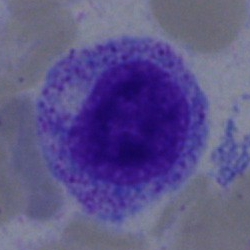 Specimen: bone marrow aspirate smear.
Cell: myelocyte.
Lineage: myeloid.